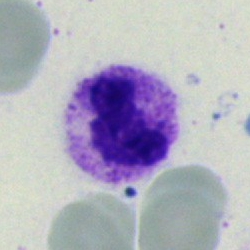 Q: What cell is this?
A: It is a polymorphonuclear neutrophil.